Bone marrow aspirate smear — 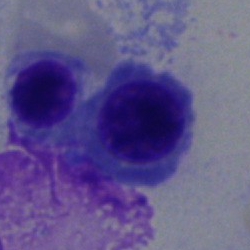 Showing a nucleated red cell.